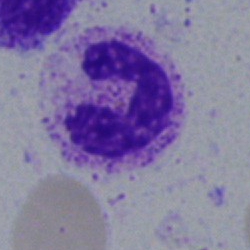

A polymorphonuclear neutrophil on a bone marrow smear.